Field centered on one cell; peripheral blood film — 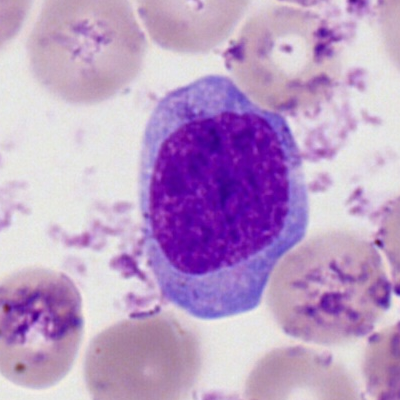Specimen: peripheral blood smear.
Cell type: myeloblast.
Lineage: myeloid.